Bone marrow smear: 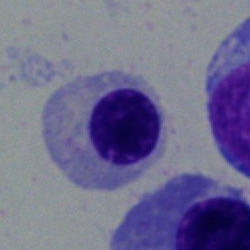
The cell shown is a normoblast.